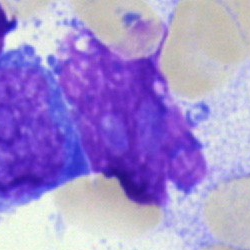

Q: What is shown here?
A: Artifact.